Peripheral blood smear:
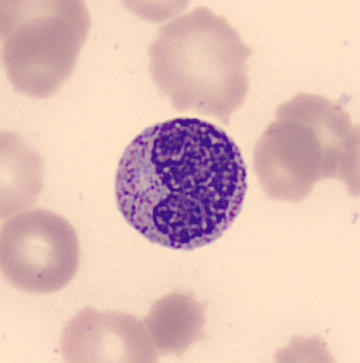 Classification — metamyelocyte.